Bone marrow aspirate smear:
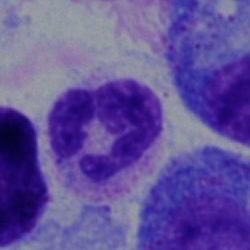
Impression — neutrophil (segmented).